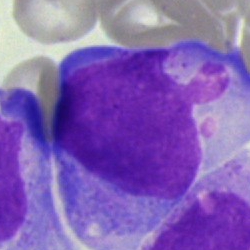 A blast cell.